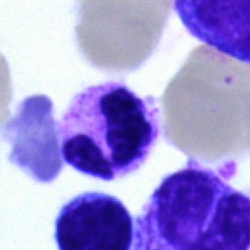 This is a segmented neutrophil.